Pappenheim-stained; single-cell crop; bone marrow smear:
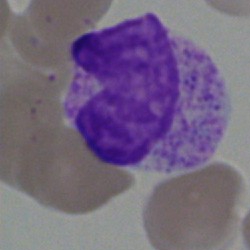
Cell type: artifact.